Bone marrow aspirate smear.
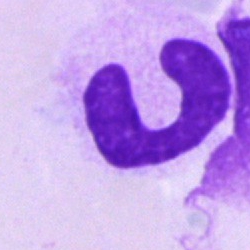

Morphology — stab cell.